Bone marrow smear; field centered on one cell; 250×250:
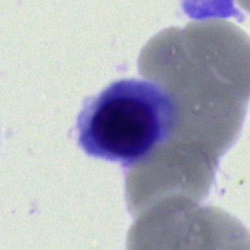
Cell at the center identified as a normoblast.